Bone marrow aspirate smear — 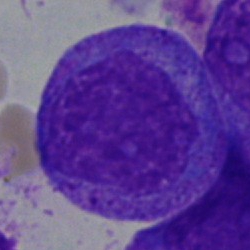
The morphological class is promyelocyte.